CellaVision DM96 digital cell image; peripheral blood film
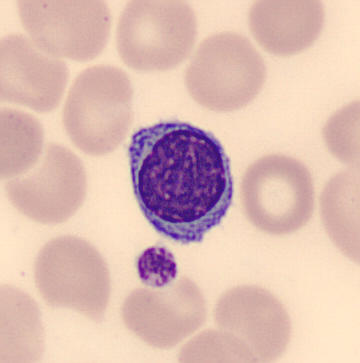 Impression → lymphocyte.